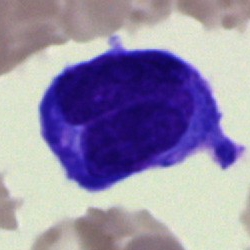Q: What type of cell is this?
A: A blast.